Bone marrow aspirate smear — 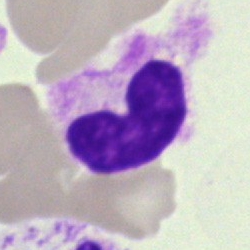Impression → neutrophil (band).